May-Grünwald-Giemsa/Pappenheim stain · bone marrow smear · 250×250 px
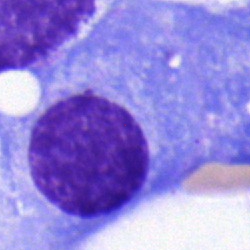

Plasma cell.